Bone marrow smear.
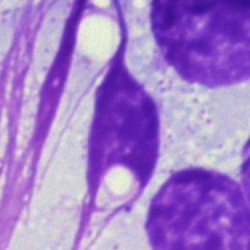

Cell = artifact.